Bone marrow aspirate smear:
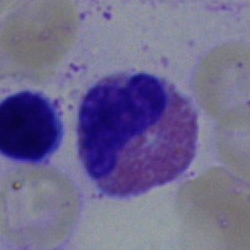
Q: What type of cell is this?
A: An eosinophil.